Bone marrow smear · Pappenheim-stained
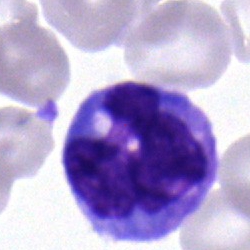
Morphology consistent with a monocyte.